Bone marrow aspirate smear:
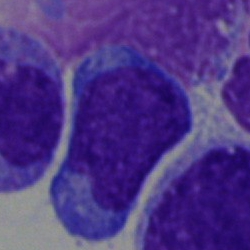
The cell shown is a blast.